Bone marrow aspirate smear · May-Grünwald-Giemsa/Pappenheim stain: 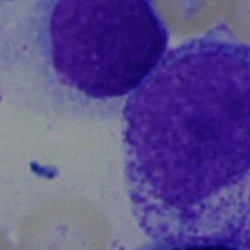 Cell at the center identified as a myelocyte.